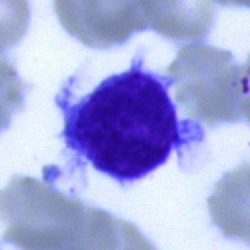Cell: lymphocyte.